Peripheral blood film. Romanowsky stain — 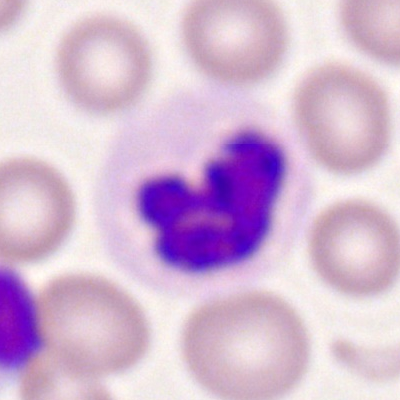
Q: What is the morphological classification of this cell?
A: A polymorphonuclear neutrophil.